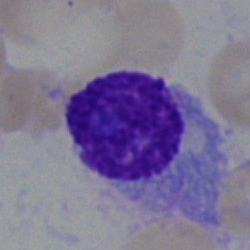

The cell shown is a plasmacyte.